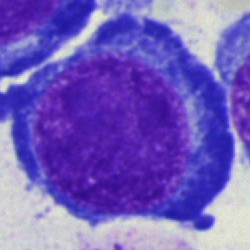

Morphology — pronormoblast.